Pappenheim-stained. 40× objective, oil immersion. Bone marrow aspirate smear — 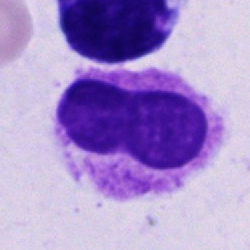

Cell = unidentifiable cell.